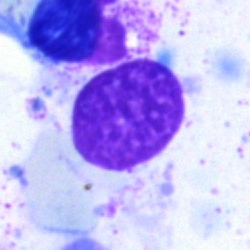

Morphology — artifact.